Bone marrow aspirate smear: 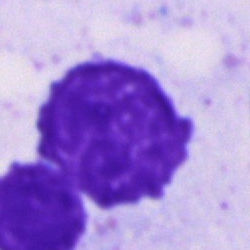
Q: What is shown here?
A: This is an artifact.